Bone marrow smear.
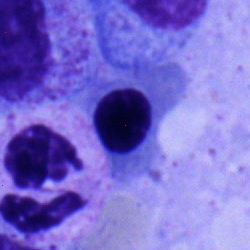 Cell: nucleated red cell.